Bone marrow smear. 250 by 250 pixels. Pappenheim-stained.
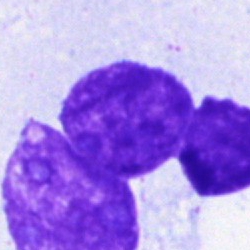
Showing an artifact.